Peripheral blood smear
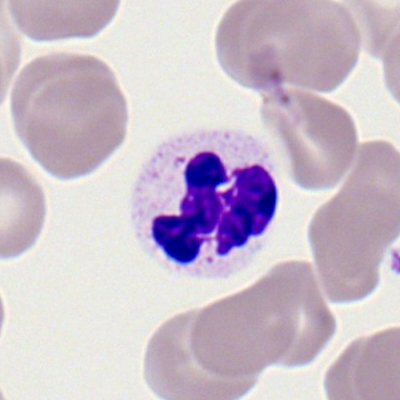Morphological class — segmented neutrophil.